Bone marrow smear
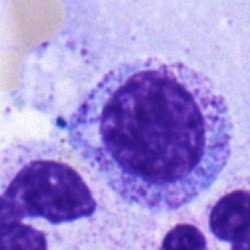
Specimen: bone marrow smear.
Morphological class: myelocyte.